Cell of interest centered in the field; M8 digital microscope (Precipoint), 100× oil immersion; peripheral blood film — 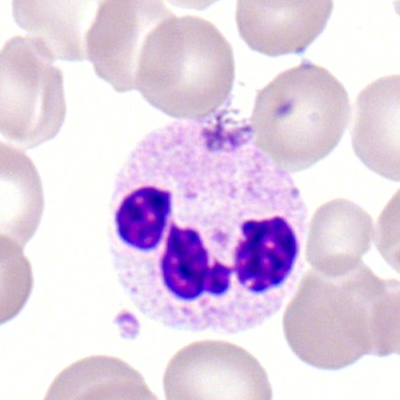

Showing a polymorphonuclear neutrophil.